250×250 px · bone marrow smear: 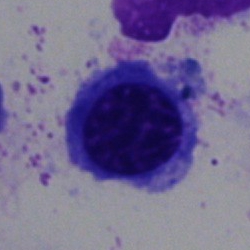

The cell shown is an erythroblast.